Bone marrow aspirate smear · image size 250×250 · field centered on one cell:
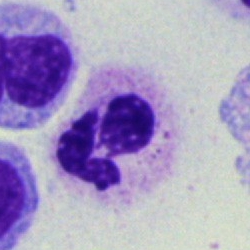Morphological class = segmented neutrophil.